Bone marrow smear
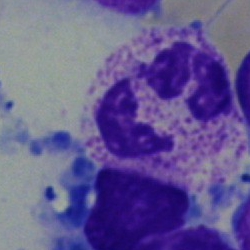Classification: neutrophil (segmented).